Bone marrow aspirate smear.
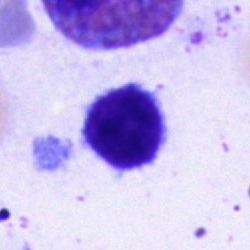

Cell type — lymphocyte.